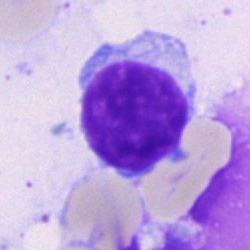

The cell type is lymphocyte.